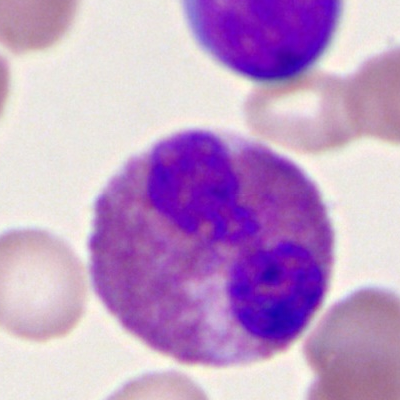
Specimen: peripheral blood film.
Cell: eosinophil.